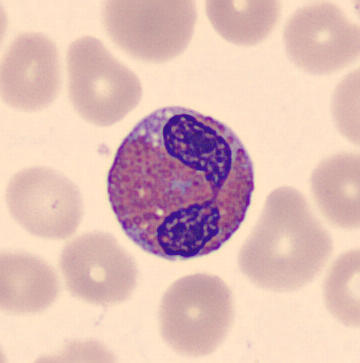
Cell type = eosinophil.